Bone marrow smear. Pappenheim-stained — 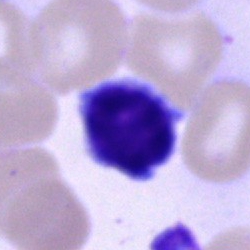This is a lymphocyte.